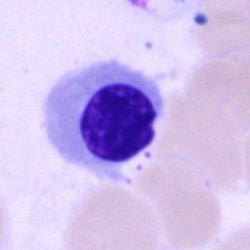
{"cell_type": "nucleated red blood cell", "lineage": "erythroid"}